Bone marrow aspirate smear
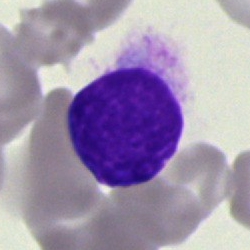

The cell shown is an artifact.